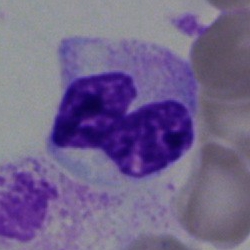Bone marrow aspirate smear, cell at the center — neutrophil (segmented).